Peripheral blood film: 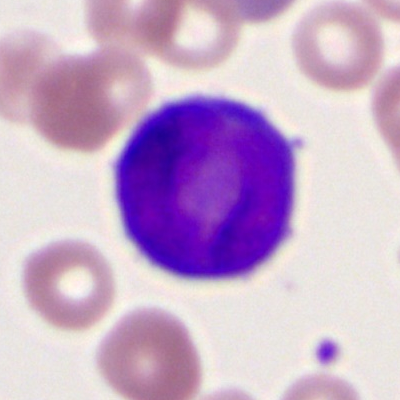

The cell is myeloid blast.